Image size 250×250; bone marrow aspirate smear; 40× oil immersion
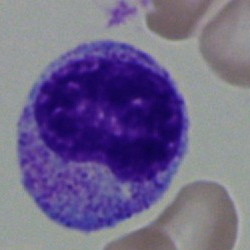The morphological class is myelocyte.